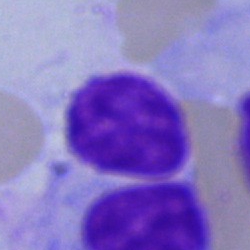Artifact.